Brightfield, 40× oil-immersion objective. Bone marrow smear: 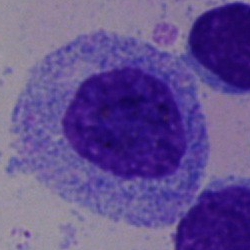

Specimen: bone marrow smear.
Cell type: promyelocyte.
Lineage: myeloid.